Bone marrow smear.
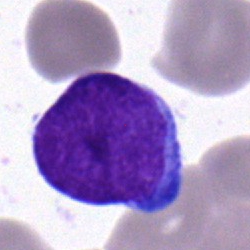 Blast cell.